Bone marrow aspirate smear:
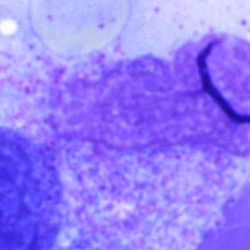 {"cell_type": "artefact"}